Image size 250×250. Bone marrow smear — 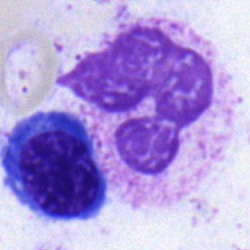Impression → neutrophil (segmented).